Bone marrow aspirate smear — 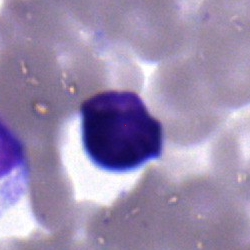 The classification is lymphocyte.